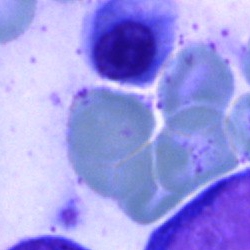
This is a nucleated red cell.